40× objective, oil immersion. Bone marrow smear — 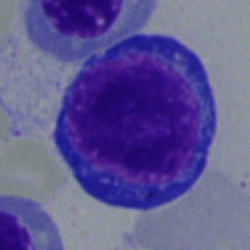

Showing a proerythroblast.